May-Grünwald-Giemsa/Pappenheim stain · bone marrow aspirate smear · cell of interest centered in the field: 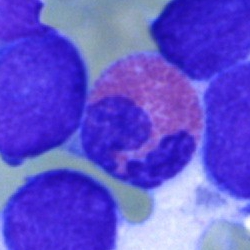 Q: What cell is this?
A: Eosinophil.